May-Grünwald-Giemsa/Pappenheim stain; single-cell crop; bone marrow smear: 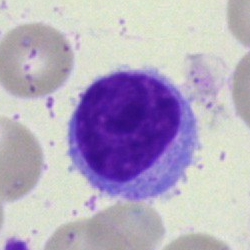
This is a lymphocyte.